250×250 px; bone marrow smear — 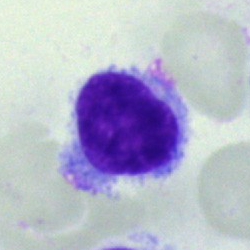Impression — hairy cell.